M8 digital microscope (Precipoint), 100× oil immersion · Romanowsky stain · peripheral blood smear:
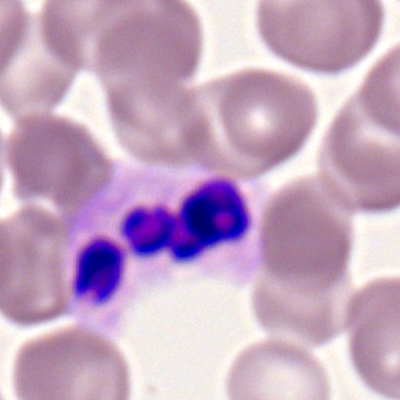
The cell shown is a polymorphonuclear neutrophil.